250×250 · bone marrow smear · brightfield microscopy, 40× oil immersion:
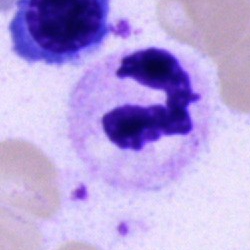 Q: Identify the cell.
A: Segmented neutrophil.